May-Grünwald-Giemsa stain. Bone marrow smear. 250×250: 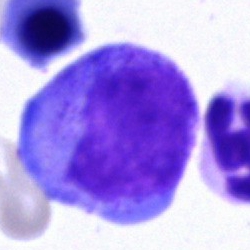
Q: What is shown here?
A: A progranulocyte.